Bone marrow smear — 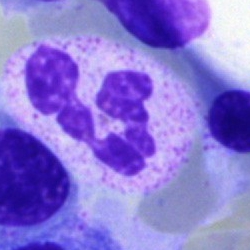The cell shown is a segmented neutrophil.